Bone marrow aspirate smear:
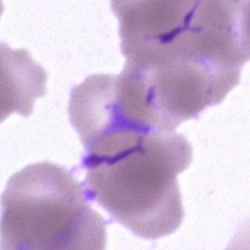Showing an artifact.